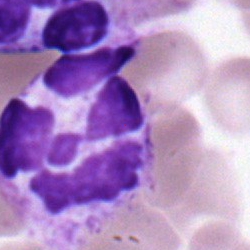

Polymorphonuclear neutrophil.